Brightfield, 40× oil-immersion objective · 250×250 · bone marrow aspirate smear
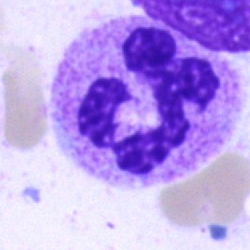

Cell at the center identified as a neutrophil (segmented).